Bone marrow aspirate smear: 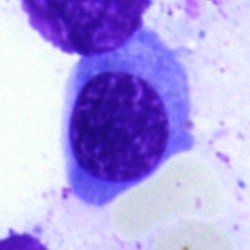 Q: What cell is this?
A: A normoblast.